May-Grünwald-Giemsa/Pappenheim stain. Bone marrow aspirate smear — 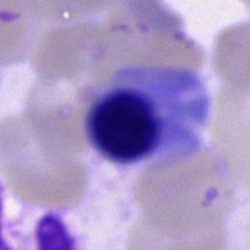

Nucleated red blood cell.